Bone marrow aspirate smear — 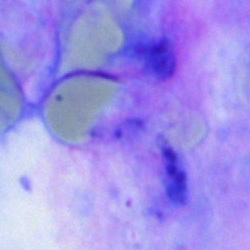Artefact.